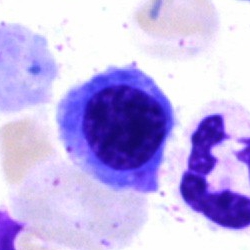
Classification: normoblast.